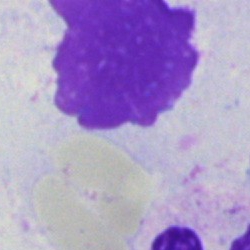Artefact.